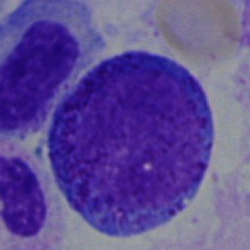
Morphological class — promyelocyte.